Bone marrow aspirate smear
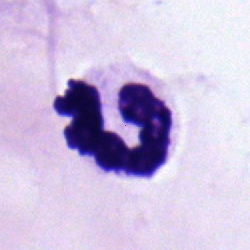

A segmented neutrophil.